Bone marrow aspirate smear:
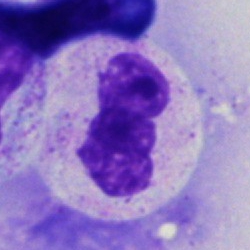

Impression — neutrophil (segmented).